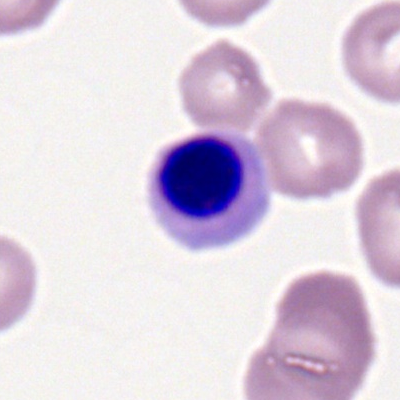 Specimen: peripheral blood smear.
Classification: nucleated red blood cell.
Lineage: erythroid.